Bone marrow aspirate smear:
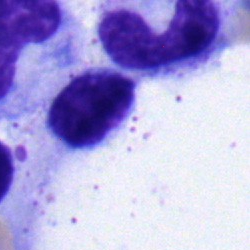
Morphology consistent with a band neutrophil.